Peripheral blood film · 100× oil immersion, 14.14 px/µm · Romanowsky-stained: 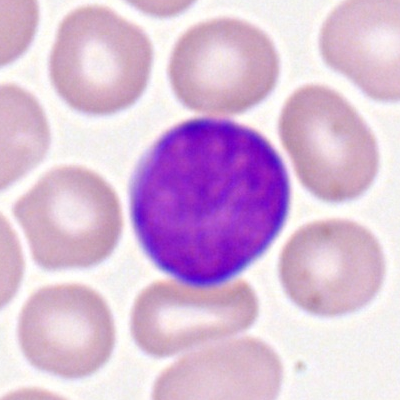
Morphology — myeloblast.